Bone marrow smear — 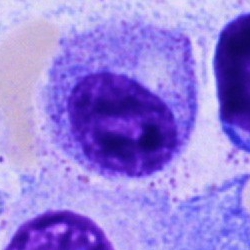

The classification is myelocyte.